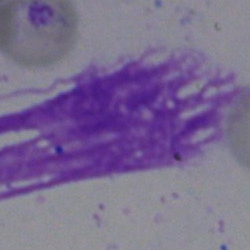
The cell shown is an artifact.